Field centered on one cell; bone marrow smear; 250×250 — 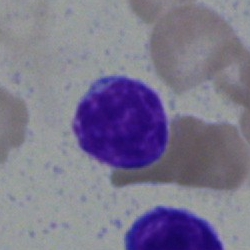
Morphological class — lymphocyte.